Bone marrow aspirate smear
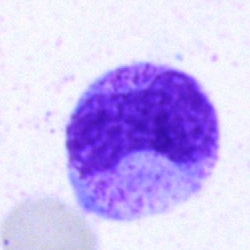 The cell type is neutrophil (band).